250×250. Bone marrow smear — 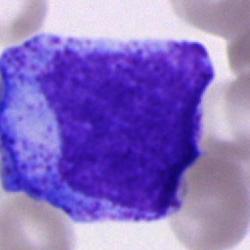 Progranulocyte.